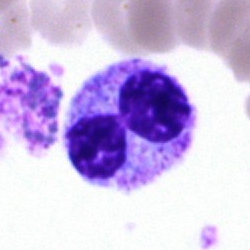

Specimen: bone marrow smear.
Cell type: neutrophil (segmented).